Peripheral blood smear; 100× objective, oil immersion: 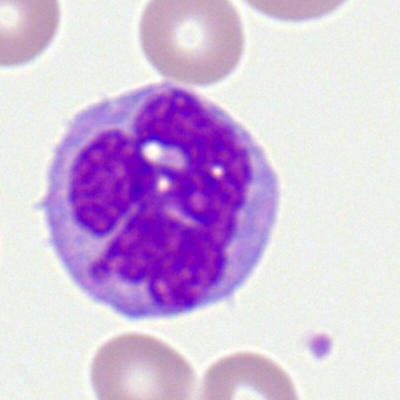

{"cell_type": "monocyte"}